MGG-stained; bone marrow smear
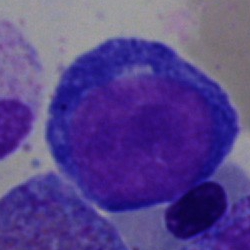Specimen: bone marrow aspirate smear.
Classification: pronormoblast.
Lineage: erythroid.